Bone marrow aspirate smear — 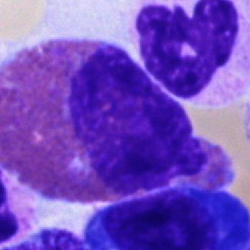This is an eosinophil.